Bone marrow aspirate smear:
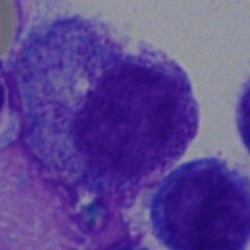

Myelocyte.